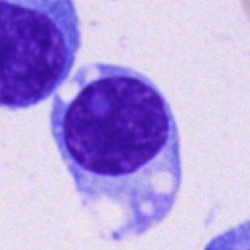
Specimen: bone marrow aspirate smear.
Cell: plasma cell.
Lineage: lymphoid.